Bone marrow aspirate smear
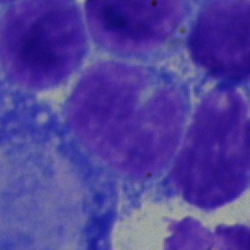

Impression → lymphocyte.